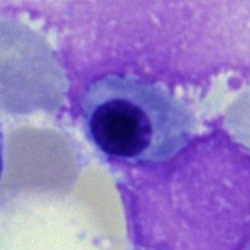 Bone marrow aspirate smear, cell at the center — nucleated red blood cell.